Bone marrow smear · cropped around one cell: 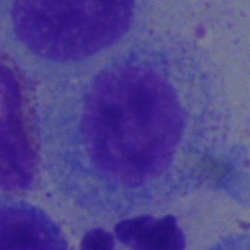 The cell type is myelocyte.